Cropped around one cell. Bone marrow aspirate smear.
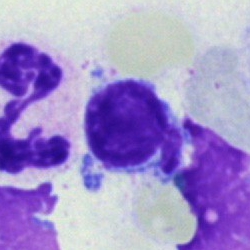Q: What is shown here?
A: Lymphocyte.